Bone marrow aspirate smear — 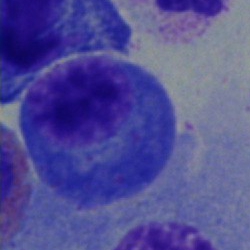 Morphology consistent with a plasma cell.